Bone marrow aspirate smear; single-cell crop.
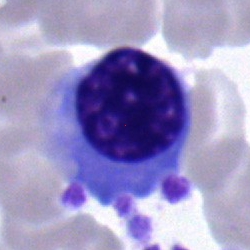

This is an erythroblast.